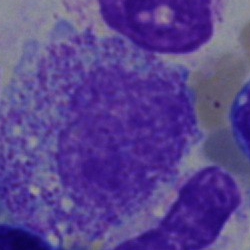 Impression → myelocyte.